Bone marrow aspirate smear:
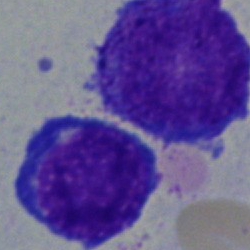

Cell type = nucleated red blood cell.